MGG-stained · field centered on one cell · bone marrow aspirate smear — 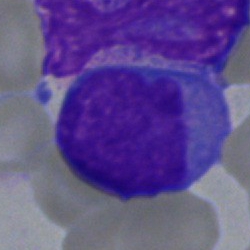
{"cell_type": "blast cell"}